Bone marrow smear
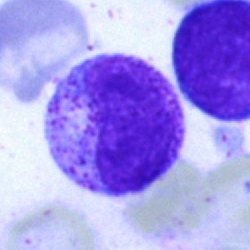

Morphology consistent with a myelocyte.